Bone marrow aspirate smear. Image size 250×250: 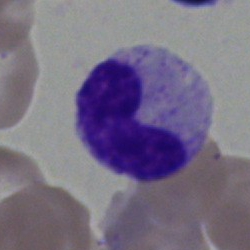

The cell shown is a band neutrophil.